40× oil immersion; bone marrow aspirate smear — 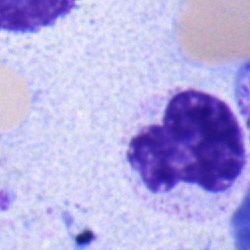
Morphological class: band neutrophil.